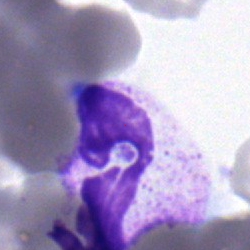Bone marrow aspirate smear, cell at the center — polymorphonuclear neutrophil.